Bone marrow aspirate smear.
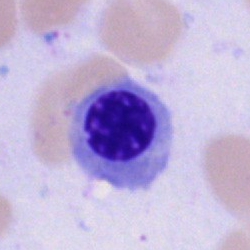

Morphology consistent with a nucleated red blood cell.